Bone marrow aspirate smear.
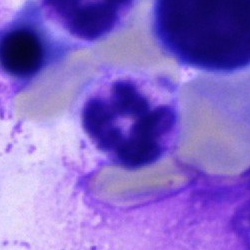
This is a neutrophil (segmented).